Bone marrow aspirate smear.
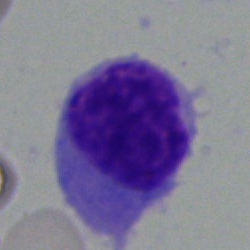
Specimen: bone marrow smear.
Morphological class: hairy cell.